Brightfield microscopy, 40× oil immersion; bone marrow aspirate smear: 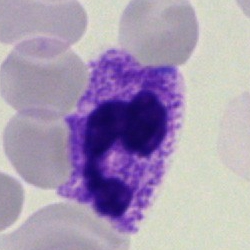
Cell type — polymorphonuclear neutrophil.